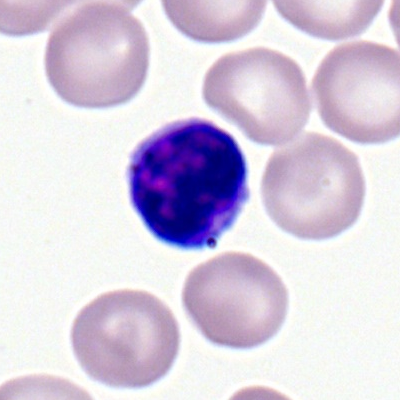
Peripheral blood film, cell at the center — typical lymphocyte.